Bone marrow aspirate smear.
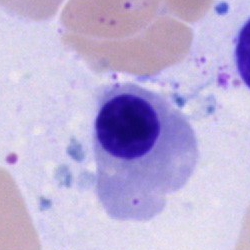 Cell = erythroblast.